Field centered on one cell · 250×250 px · bone marrow smear.
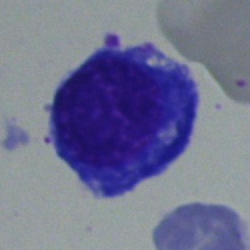
Classification: nucleated red cell.